Romanowsky stain. Peripheral blood smear. M8 digital microscope (Precipoint), 100× oil immersion: 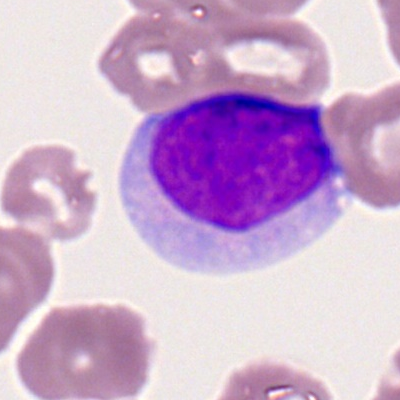
The cell shown is a myeloblast.